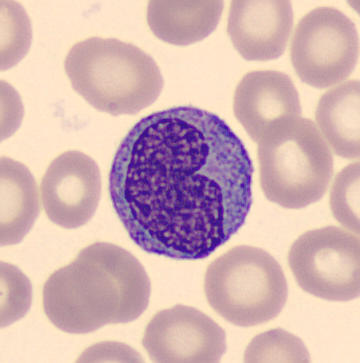
Preparation: Automated cell imaging (CellaVision DM96). Cell of interest centered in the field. Peripheral blood smear.
Identified as a monocyte.